Bone marrow smear
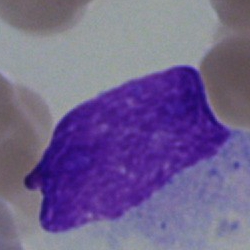

Blast cell.